Bone marrow smear:
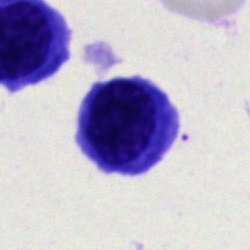Cell: lymphocyte.